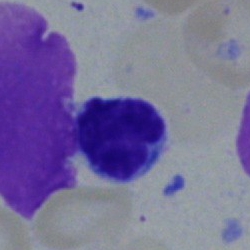Impression → lymphocyte.